Bone marrow aspirate smear
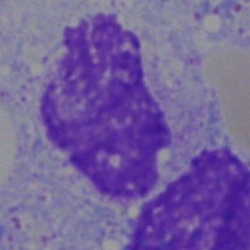Cell at the center identified as an artifact.